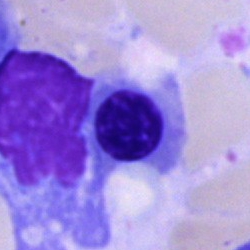

Normoblast.